250×250 px. Bone marrow smear. Single-cell crop:
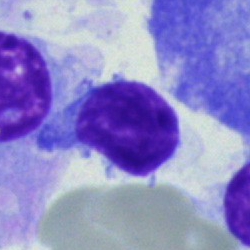 Specimen: bone marrow smear.
Morphological class: lymphocyte.
Lineage: lymphoid.